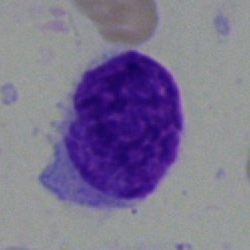
Classification = hairy cell.